Bone marrow aspirate smear:
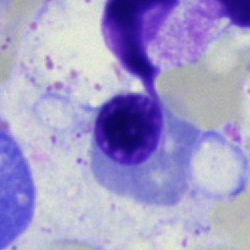 Nucleated red cell.